Peripheral blood smear
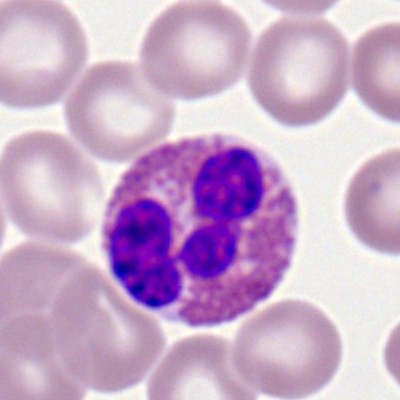 The morphological class is eosinophilic granulocyte.